Bone marrow aspirate smear.
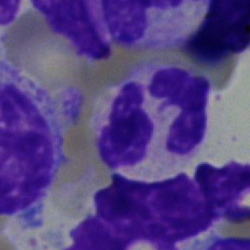Polymorphonuclear neutrophil.